Peripheral blood film
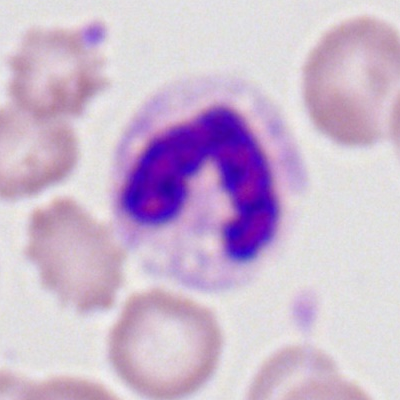The classification is neutrophil (band).